Bone marrow aspirate smear · 250 by 250 pixels.
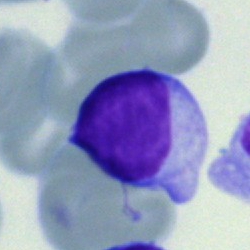

Morphology → lymphocyte.